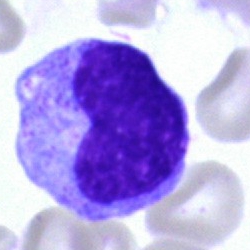 Morphological class: monocyte.